Bone marrow aspirate smear; Pappenheim-stained; 250 by 250 pixels: 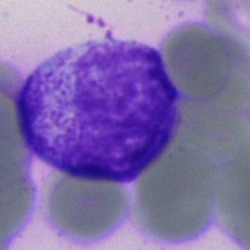 Showing a myelocyte.